Bone marrow smear:
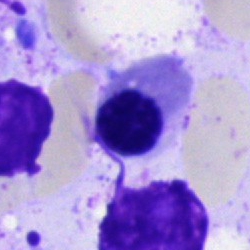Morphology consistent with a normoblast.